Automated cell imaging (CellaVision DM96) · peripheral blood smear:
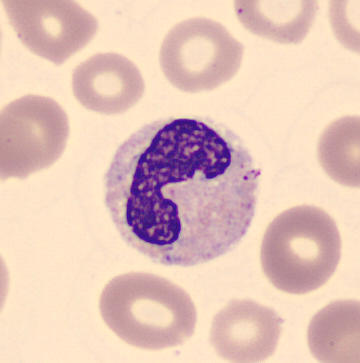

Classification — stab cell.